Bone marrow smear
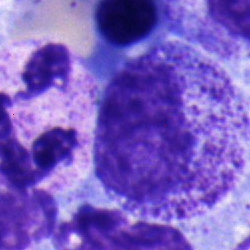Myelocyte.